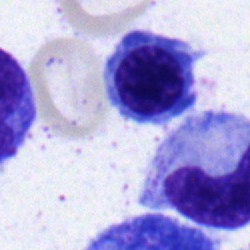
Classification = nucleated red cell.